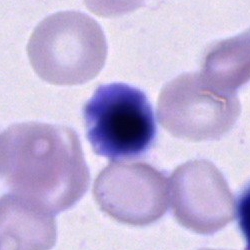

Q: What cell is this?
A: This is an unidentifiable cell.